Bone marrow smear · cell of interest centered in the field — 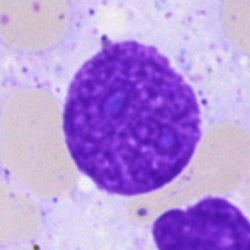

Q: What is shown here?
A: It is an artefact.